Bone marrow aspirate smear · 250×250 px — 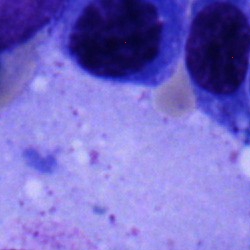
Specimen: bone marrow aspirate smear.
Classification: plasmacyte.